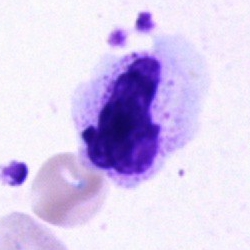
Cell — polymorphonuclear neutrophil.